Bone marrow smear.
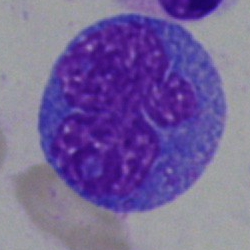 Showing a blast cell.